Bone marrow aspirate smear
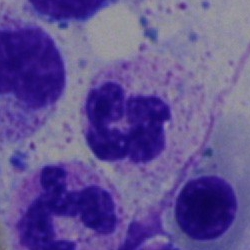

The cell type is segmented neutrophil.